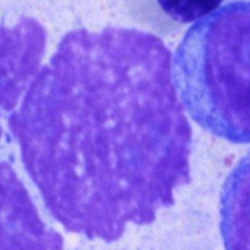

Artifact.